Bone marrow smear. 40× oil immersion — 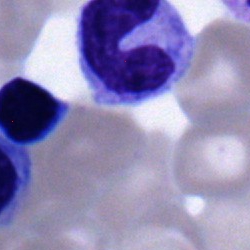Specimen: bone marrow aspirate smear.
Classification: band neutrophil.
Lineage: myeloid.